Field centered on one cell. Bone marrow aspirate smear: 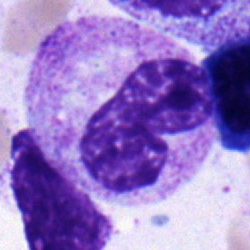 The morphological class is band neutrophil.